Peripheral blood smear:
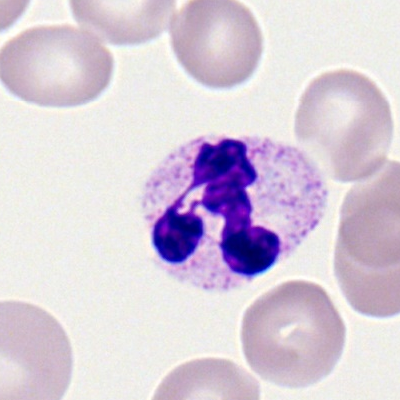Cell: neutrophil (segmented).